Bone marrow aspirate smear:
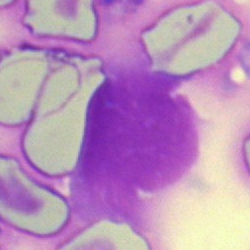 Q: What is shown here?
A: It is an artefact.